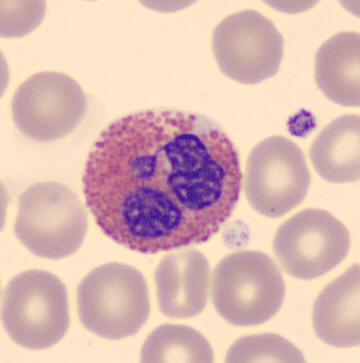

Cell type: eosinophilic granulocyte.
Image size 360×363; peripheral blood smear; field centered on one cell.